Romanowsky-stained; peripheral blood film — 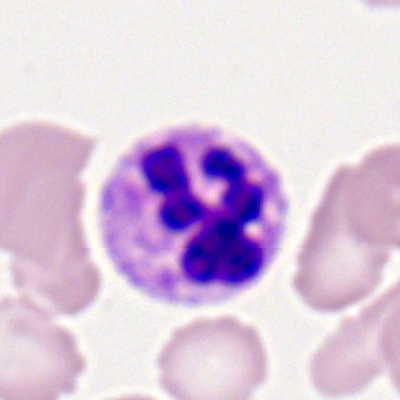
This is a segmented neutrophil.